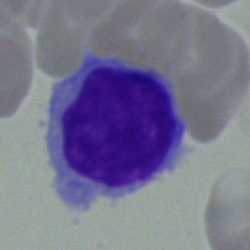 A lymphocyte on a bone marrow smear.